Pappenheim-stained. Bone marrow aspirate smear. 250×250 px: 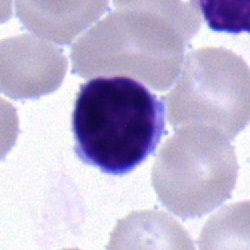

Specimen: bone marrow aspirate smear.
Cell: lymphocyte.
Lineage: lymphoid.